Bone marrow aspirate smear. 250×250:
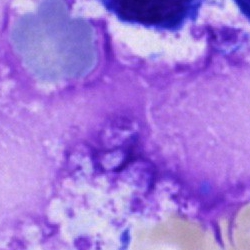 Cell — artifact.